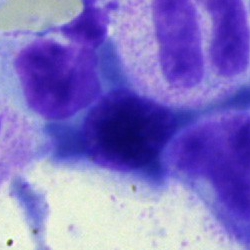

Specimen: bone marrow aspirate smear.
Classification: normoblast.
Lineage: erythroid.